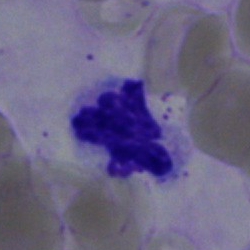 Specimen: bone marrow aspirate smear.
Morphological class: segmented neutrophil.
Lineage: myeloid.